Bone marrow aspirate smear:
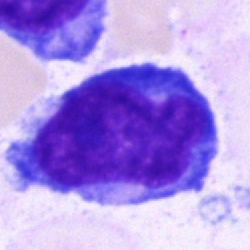Classification: blast.